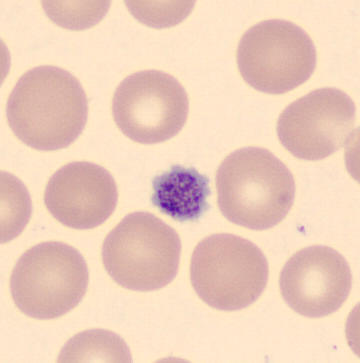

Acquisition: Peripheral blood smear.

Q: What is shown here?
A: A thrombocyte.